Peripheral blood film
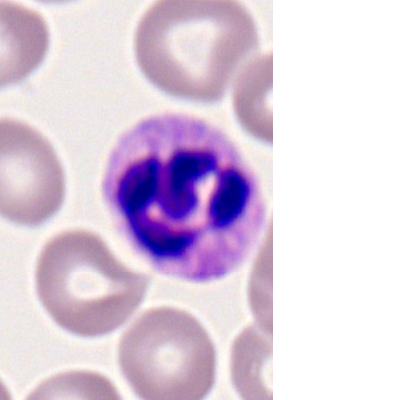 Showing a segmented neutrophil.